Single-cell crop. May-Grünwald-Giemsa stain. Bone marrow smear
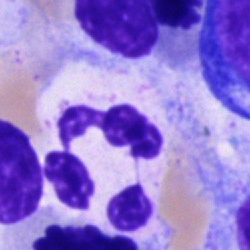

The cell is segmented neutrophil.